Peripheral blood film: 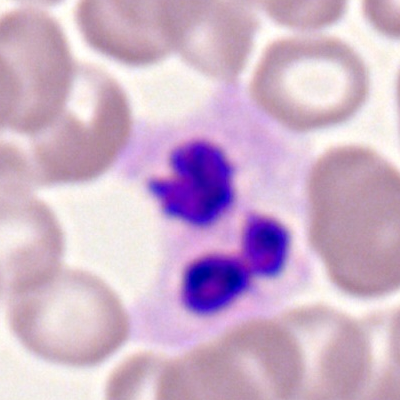 The cell type is polymorphonuclear neutrophil.